Bone marrow aspirate smear — 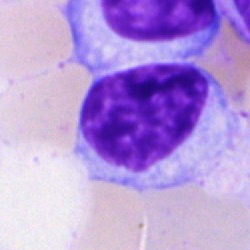 Specimen: bone marrow smear.
Cell type: lymphocyte.